Bone marrow smear.
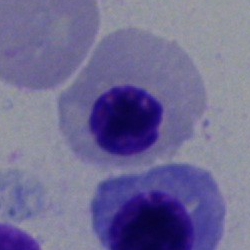Specimen: bone marrow smear.
Morphological class: erythroblast.
Lineage: erythroid.